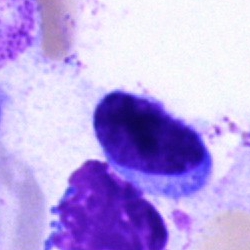Impression — lymphocyte.